Image size 250×250 · bone marrow smear: 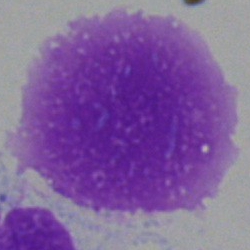Q: What is shown here?
A: Artifact.